Bone marrow aspirate smear: 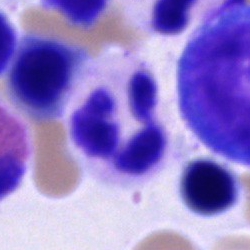 Specimen: bone marrow smear.
Morphological class: polymorphonuclear neutrophil.